Bone marrow smear: 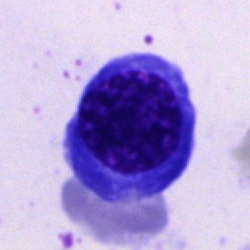

Cell: nucleated red cell.